Bone marrow smear; May-Grünwald-Giemsa stain: 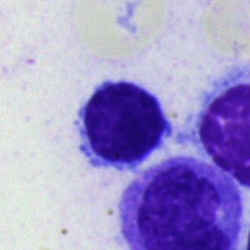
{"cell_type": "lymphocyte", "lineage": "lymphoid"}